Bone marrow aspirate smear:
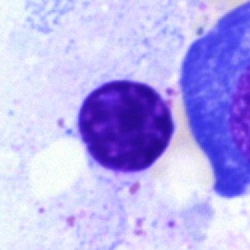{"cell_type": "artifact"}